Romanowsky-type stain. Peripheral blood smear:
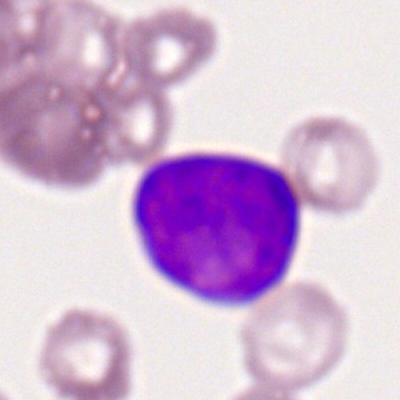
Cell at the center identified as a myeloblast.